Peripheral blood film. Romanowsky stain. 400×400 px
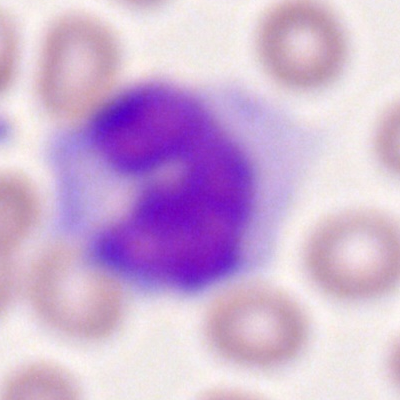This is a monocyte.